Bone marrow smear; 40× oil immersion:
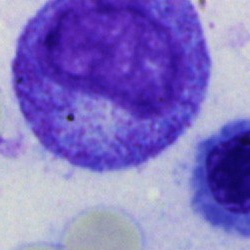

Q: What is the morphological classification of this cell?
A: This is a promyelocyte.